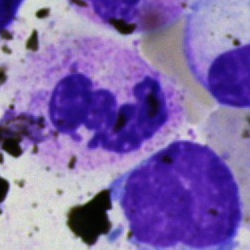Q: What cell is this?
A: It is a polymorphonuclear neutrophil.